Bone marrow smear: 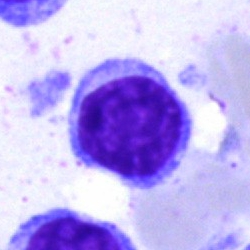 Showing a lymphocyte.